40× objective, oil immersion; bone marrow smear
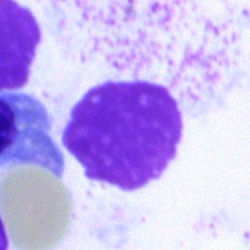

Morphological class = artefact.